Bone marrow smear; Pappenheim-stained: 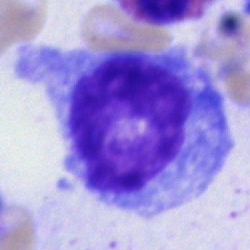 Classification: unidentifiable cell.